Bone marrow smear: 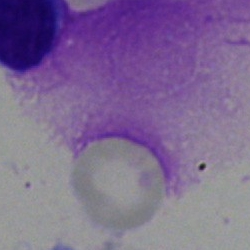Morphological class = artifact.